Field centered on one cell; bone marrow smear:
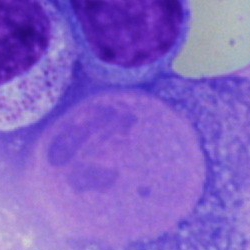Morphology consistent with an artefact.